Bone marrow smear:
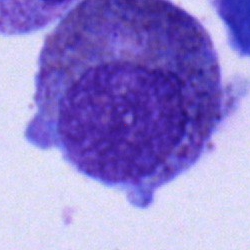

The cell shown is an eosinophilic granulocyte.